Bone marrow aspirate smear — 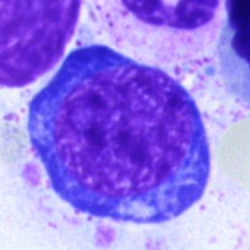
Morphological class — nucleated red blood cell.